Pappenheim-stained; 250 by 250 pixels; bone marrow smear:
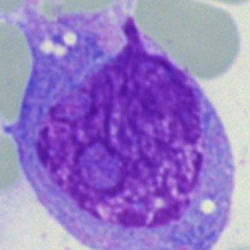
Morphological class — blast cell.